Single-cell crop · peripheral blood smear.
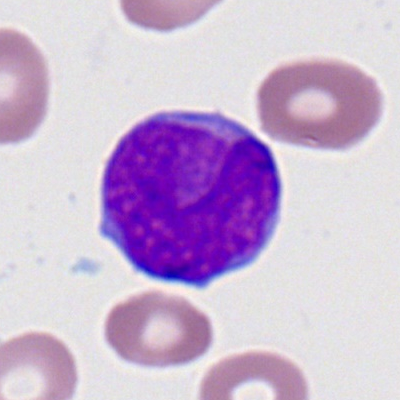

Q: What is the morphological classification of this cell?
A: It is a myeloblast.